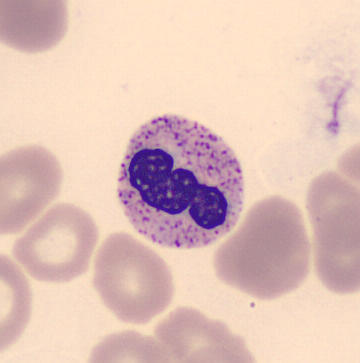 A stab cell.